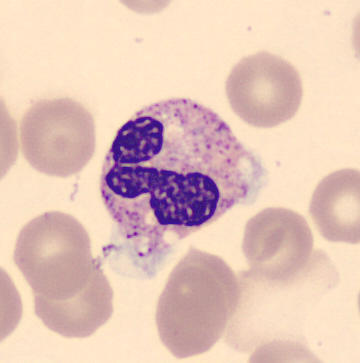

Preparation: Peripheral blood smear; CellaVision DM96.

{"cell_type": "neutrophil (segmented)"}